Bone marrow aspirate smear.
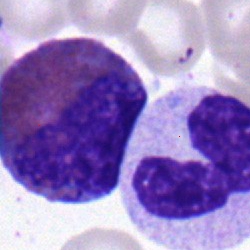

Specimen: bone marrow aspirate smear.
Cell type: eosinophilic granulocyte.